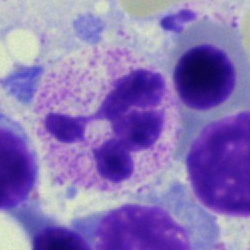

Specimen: bone marrow smear.
Morphological class: neutrophil (segmented).
Lineage: myeloid.